Peripheral blood film · Romanowsky-stained: 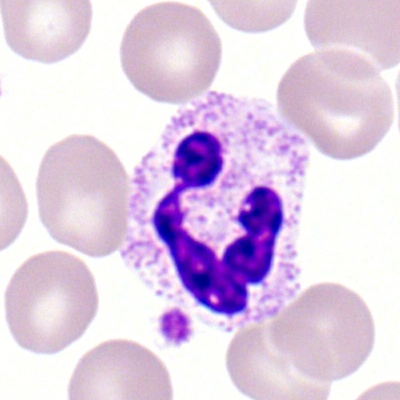
Neutrophil (segmented).